Bone marrow smear:
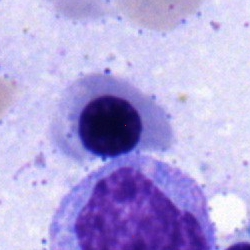
Morphology consistent with a nucleated red blood cell.